MGG-stained; bone marrow aspirate smear; 40× objective, oil immersion: 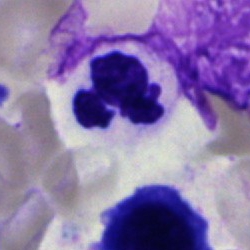
Showing a neutrophil (segmented).